Bone marrow smear. Brightfield, 40× oil-immersion objective
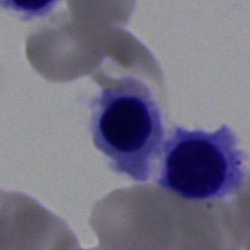Q: What type of cell is this?
A: A nucleated red cell.